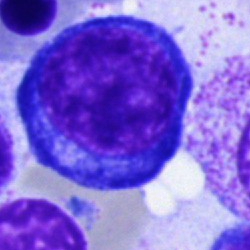Cell type = normoblast.